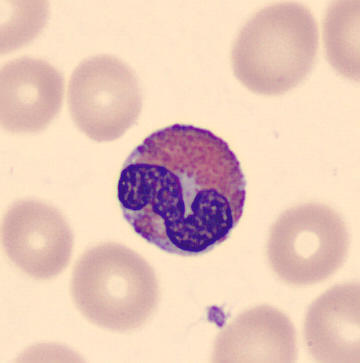 Q: Which cell type is shown here?
A: Eosinophil. Preparation: 360×363 px · peripheral blood film.